Bone marrow smear:
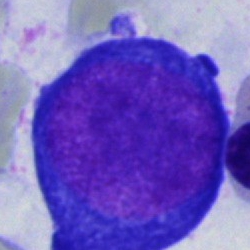The cell type is pronormoblast.